Bone marrow smear · cell of interest centered in the field:
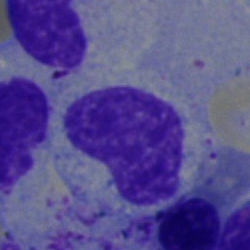
{"cell_type": "metamyelocyte", "lineage": "myeloid"}